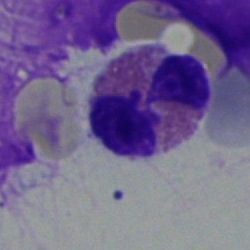
Morphological class — eosinophilic granulocyte.